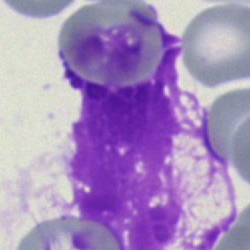

Classification — artifact.